Bone marrow smear · brightfield microscopy, 40× oil immersion — 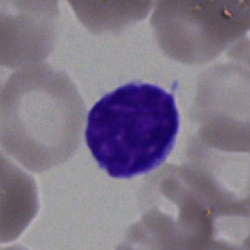Q: What type of cell is this?
A: It is a lymphocyte.